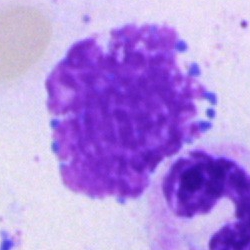
Specimen: bone marrow aspirate smear.
Classification: artefact.